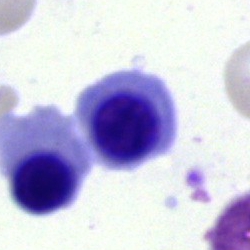 The cell type is normoblast.